Bone marrow smear; image size 250×250 — 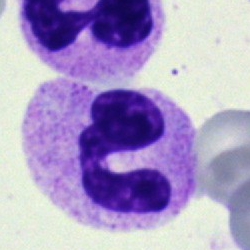 The cell shown is a polymorphonuclear neutrophil.